MGG-stained. 250×250. Bone marrow smear:
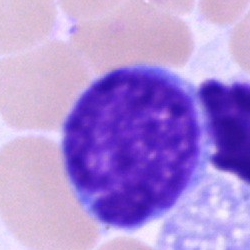Q: What type of cell is this?
A: Blast.